Bone marrow aspirate smear
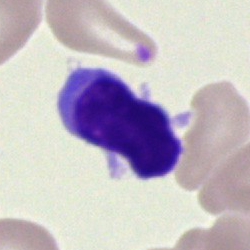Classification: lymphocyte.